Pappenheim-stained; bone marrow smear — 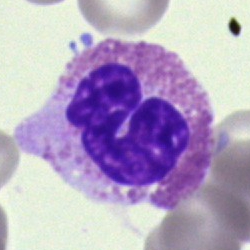A neutrophil (segmented).